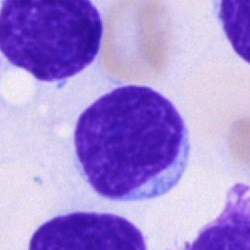Single-cell crop from a bone marrow smear: lymphocyte.